Pappenheim-stained · bone marrow aspirate smear: 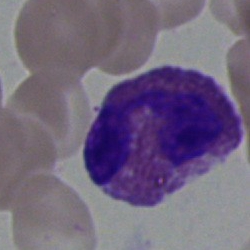 Morphological class — eosinophil.